Bone marrow aspirate smear: 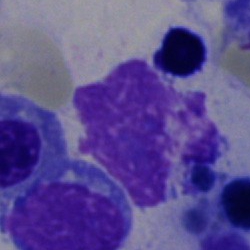Specimen: bone marrow smear.
Cell type: artefact.